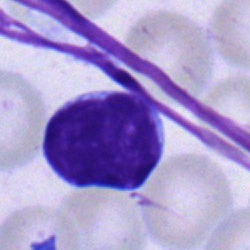

A lymphocyte on a bone marrow smear.